Bone marrow aspirate smear: 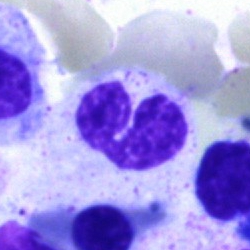

Impression — polymorphonuclear neutrophil.